Bone marrow smear. May-Grünwald-Giemsa/Pappenheim stain — 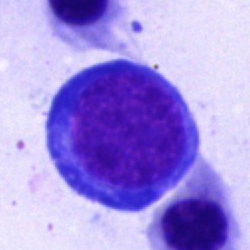 Morphology consistent with a nucleated red cell.